Bone marrow aspirate smear:
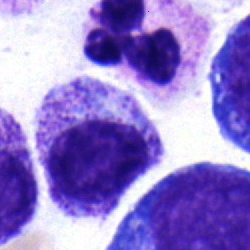
Myelocyte.